Cropped around one cell; bone marrow aspirate smear: 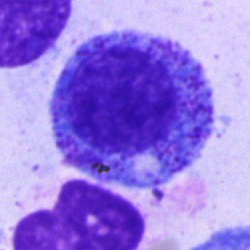Classification: promyelocyte.